Field centered on one cell · peripheral blood film · Romanowsky-stained:
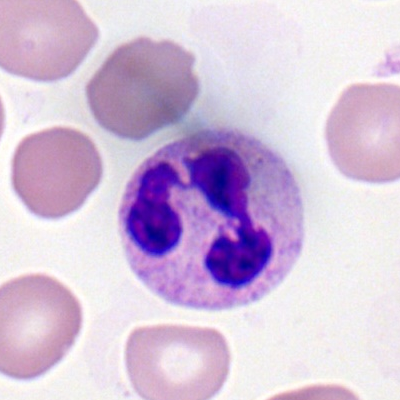
A neutrophil (segmented).